Bone marrow smear · single-cell crop · brightfield microscopy, 40× oil immersion: 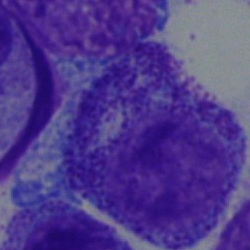 Cell at the center identified as a myelocyte.